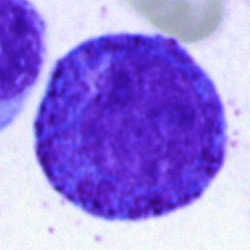 {"cell_type": "progranulocyte"}